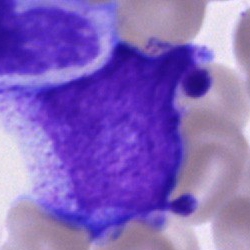

Specimen: bone marrow smear.
Morphological class: unidentifiable cell.